Peripheral blood smear; 400 by 400 pixels; field centered on one cell — 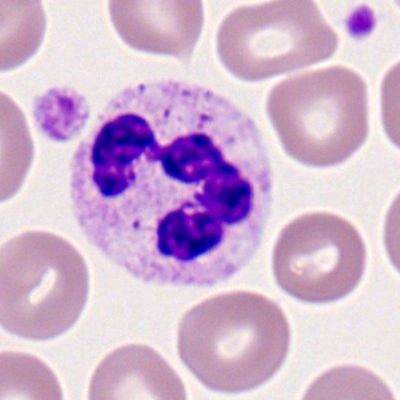

Specimen: peripheral blood smear.
Cell: neutrophil (segmented).
Lineage: myeloid.